Peripheral blood film · cell of interest centered in the field.
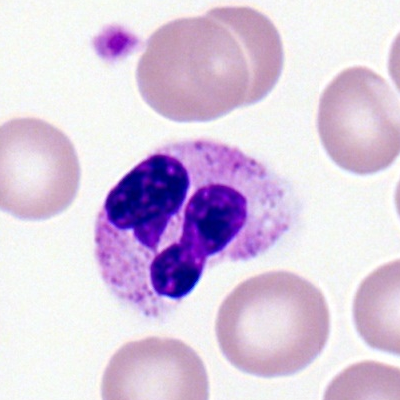A polymorphonuclear neutrophil.